Pappenheim-stained. Bone marrow aspirate smear. Field centered on one cell.
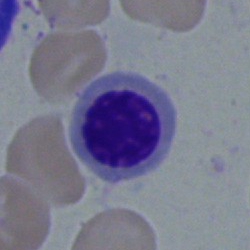Showing a nucleated red blood cell.